Bone marrow aspirate smear — 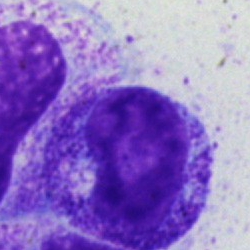

Cell type: metamyelocyte.